Brightfield, 40× oil-immersion objective · bone marrow aspirate smear.
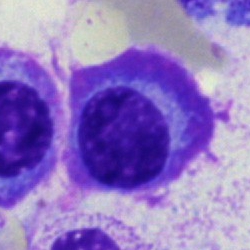
Plasma cell.